Bone marrow aspirate smear; cropped around one cell.
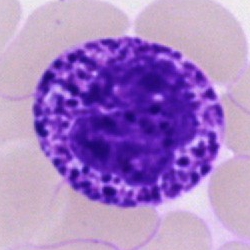 Impression — basophilic granulocyte.